Bone marrow smear; 40× objective, oil immersion; May-Grünwald-Giemsa/Pappenheim stain.
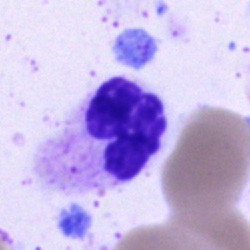

Cell — polymorphonuclear neutrophil.